Peripheral blood film — 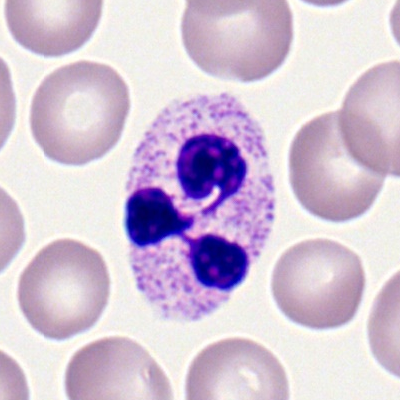
Showing a neutrophil (segmented).